Bone marrow aspirate smear:
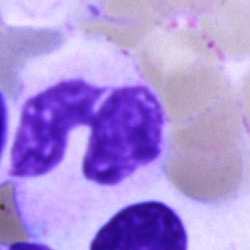 Showing a stab cell.